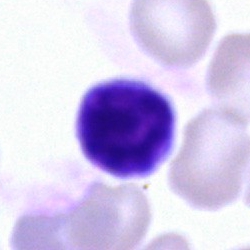

Bone marrow aspirate smear, cell at the center — lymphocyte.